250×250. Bone marrow smear — 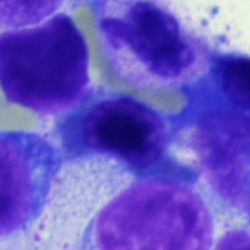 Nucleated red cell.